Bone marrow aspirate smear · single-cell crop — 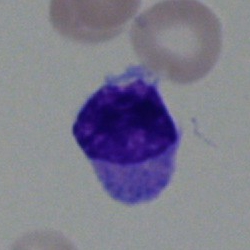

Q: What is shown here?
A: It is a lymphocyte.